Bone marrow aspirate smear: 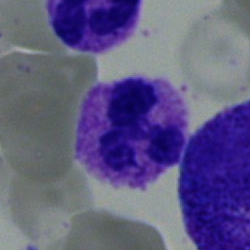

A neutrophil (segmented).